250 by 250 pixels · bone marrow aspirate smear · cell of interest centered in the field:
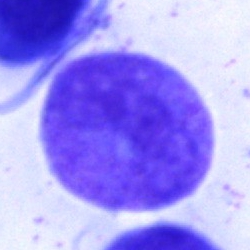
Stab cell.